MGG-stained. Bone marrow smear: 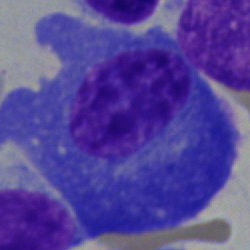

Q: What is shown here?
A: It is a plasmacyte.